Bone marrow aspirate smear. 40× objective, oil immersion
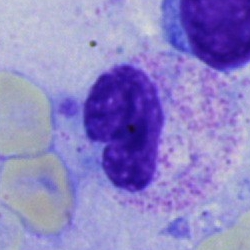
Specimen: bone marrow aspirate smear.
Morphological class: stab cell.
Lineage: myeloid.